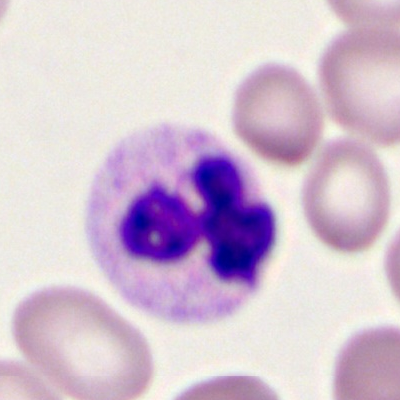

The morphological class is polymorphonuclear neutrophil.